40× objective, oil immersion; bone marrow aspirate smear: 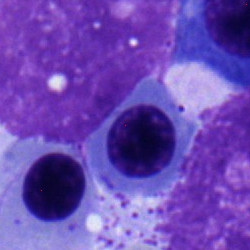

A nucleated red cell.